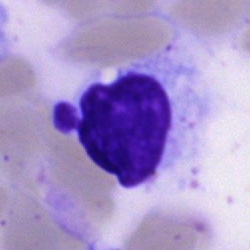
The cell shown is an artefact.